Peripheral blood smear; single-cell crop — 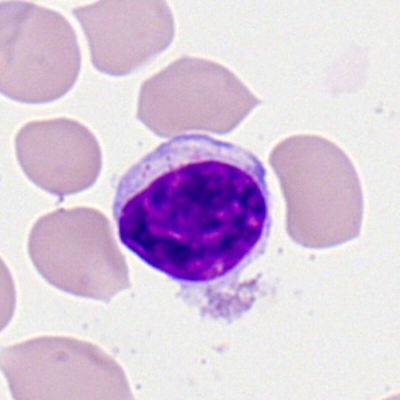Lymphocyte.